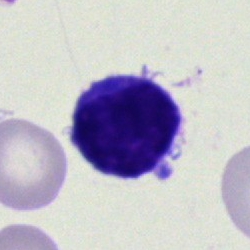

Morphological class: lymphocyte.